Peripheral blood film — 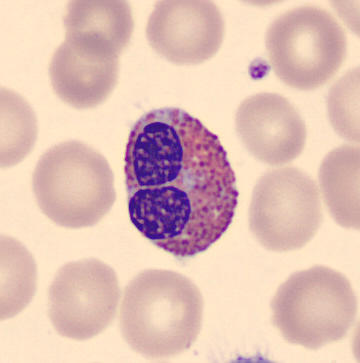

The cell type is eosinophil.